Bone marrow aspirate smear.
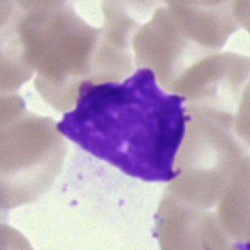
Q: What is shown here?
A: Artefact.